Bone marrow aspirate smear. 250 by 250 pixels. 40× objective, oil immersion: 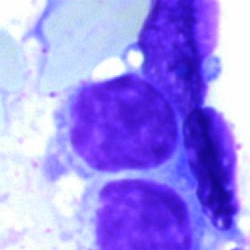The classification is lymphocyte.